Bone marrow smear
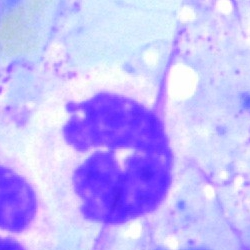 The cell shown is a polymorphonuclear neutrophil.